Bone marrow aspirate smear:
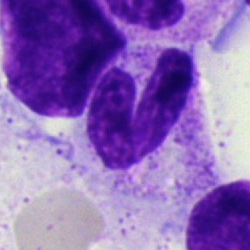 A stab cell.